Image size 250×250 · bone marrow aspirate smear · field centered on one cell
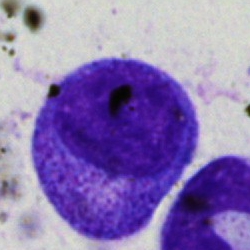
Specimen: bone marrow aspirate smear.
Cell: progranulocyte.